Bone marrow smear. Single-cell crop:
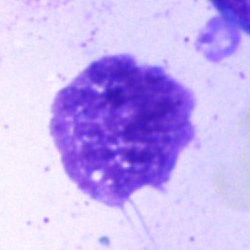Morphological class — artefact.